Bone marrow smear:
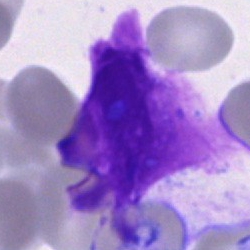

Cell type: artifact.